Pappenheim-stained; bone marrow smear — 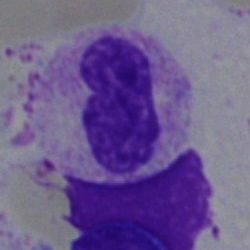 Cell type: stab cell.